Bone marrow aspirate smear. Brightfield, 40× oil-immersion objective. MGG-stained:
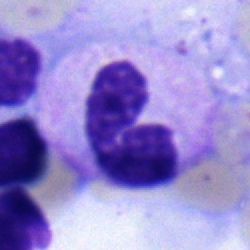 Q: What is the morphological classification of this cell?
A: A band neutrophil.